Pappenheim-stained · bone marrow smear: 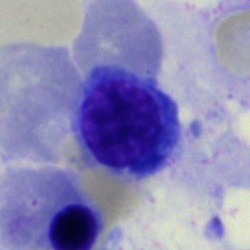

Specimen: bone marrow smear.
Cell type: artefact.